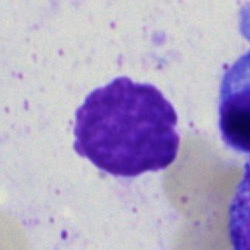Q: What is shown here?
A: An artefact.